Image size 250×250. Bone marrow aspirate smear: 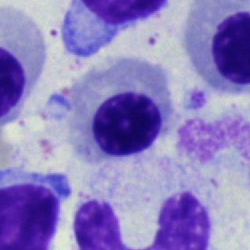
Nucleated red blood cell.